Bone marrow smear; image size 250×250; single-cell crop — 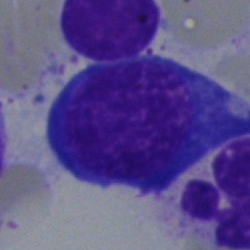

Q: What is the morphological classification of this cell?
A: A nucleated red blood cell.